Bone marrow aspirate smear
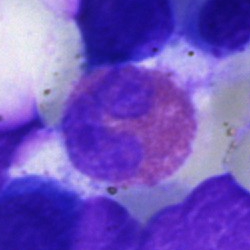 Showing an eosinophil.